Bone marrow smear; May-Grünwald-Giemsa stain:
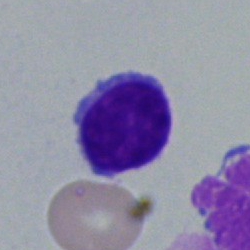 Morphology consistent with a lymphocyte.